Image size 250×250 · cell of interest centered in the field · bone marrow smear.
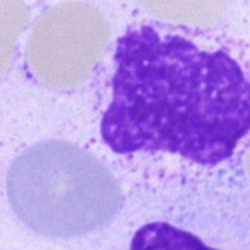

Classification: artefact.